May-Grünwald-Giemsa stain · bone marrow aspirate smear · image size 250×250.
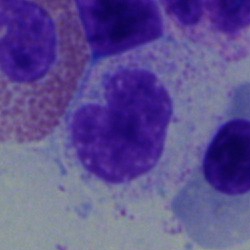Morphology → stab cell.